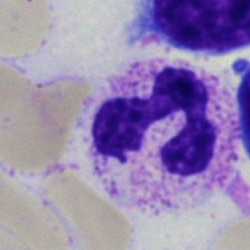 Morphological class — neutrophil (segmented).